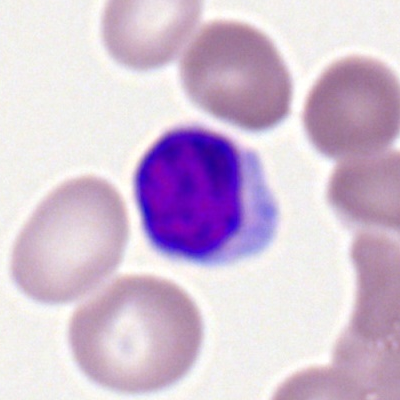The cell shown is a lymphocyte.